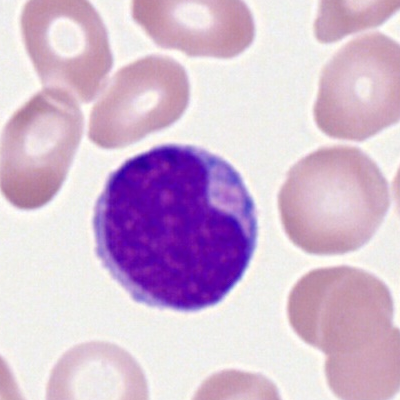
Specimen: peripheral blood smear.
Morphological class: myeloblast.
Lineage: myeloid.